Bone marrow aspirate smear:
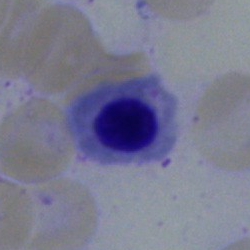
Showing a normoblast.